Bone marrow smear
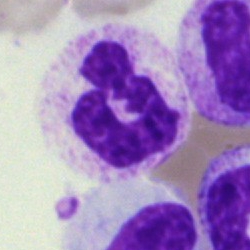

Impression — neutrophil (segmented).